Bone marrow aspirate smear:
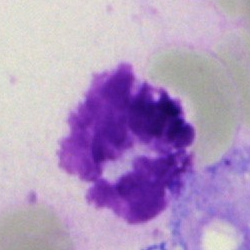
Q: What is shown here?
A: It is an artifact.